Bone marrow aspirate smear — 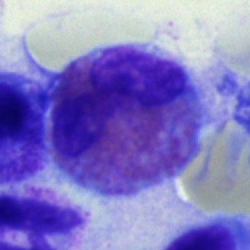

An eosinophilic granulocyte.